Bone marrow smear.
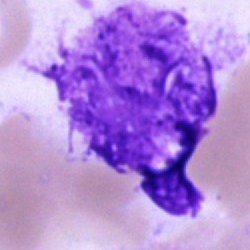Cell type — artefact.